M8 digital microscope (Precipoint), 100× oil immersion; peripheral blood smear; Romanowsky-type stain.
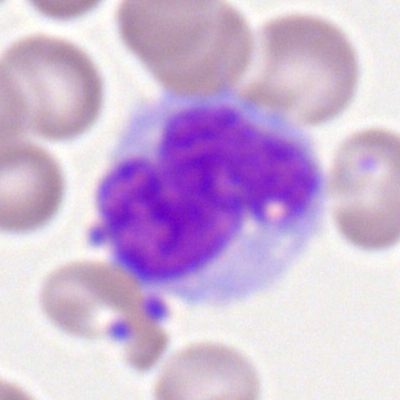

The cell shown is a monocyte.